Bone marrow smear
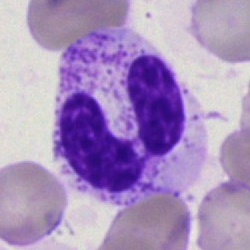 Impression — segmented neutrophil.